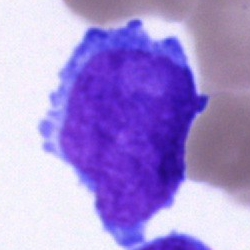

Morphological class: blast cell.